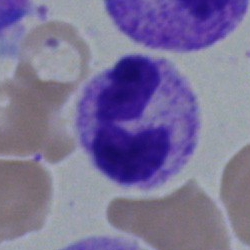

Morphology → polymorphonuclear neutrophil.